Pappenheim-stained · single-cell crop · bone marrow aspirate smear: 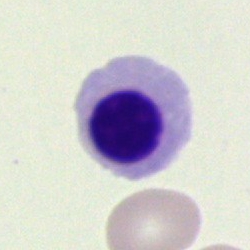
Morphology consistent with a nucleated red blood cell.